Bone marrow aspirate smear:
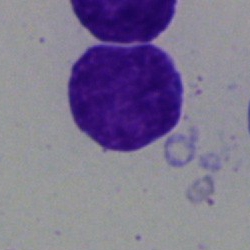 Cell type = lymphocyte.